Image size 250×250; bone marrow aspirate smear; 40× oil immersion: 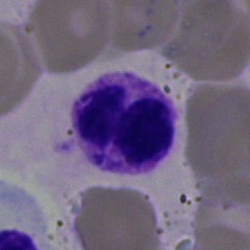Q: Which cell type is shown here?
A: This is a basophilic granulocyte.